Brightfield microscopy, 40× oil immersion; bone marrow aspirate smear
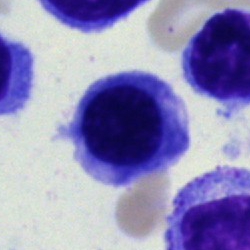 Q: What type of cell is this?
A: An erythroblast.